Bone marrow aspirate smear. Image size 250×250. Brightfield microscopy, 40× oil immersion:
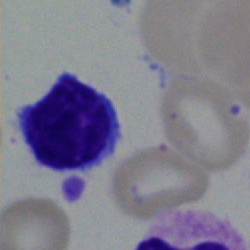 Impression → lymphocyte.